Bone marrow aspirate smear · cropped around one cell: 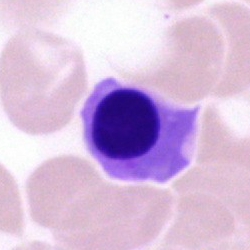
Morphology consistent with a nucleated red cell.